Bone marrow aspirate smear
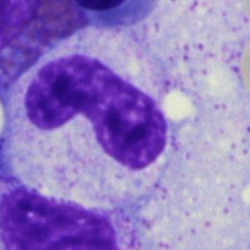

The cell shown is a band neutrophil.